Brightfield microscopy, 40× oil immersion. Bone marrow aspirate smear — 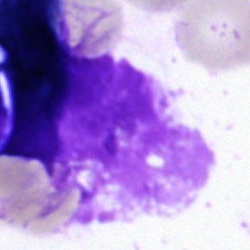

Q: What is shown here?
A: This is an artifact.